Bone marrow smear: 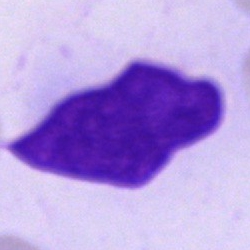

{"cell_type": "unidentifiable cell"}